Bone marrow smear
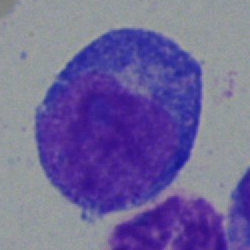{"cell_type": "blast"}